Peripheral blood smear — 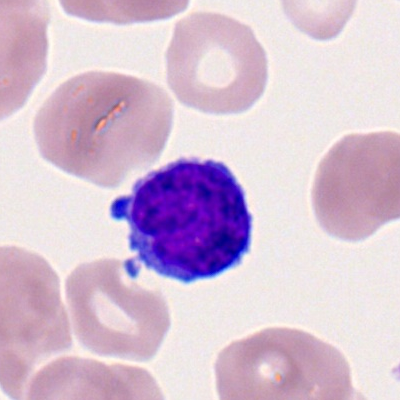

A lymphocyte.